Image size 250×250 · bone marrow smear:
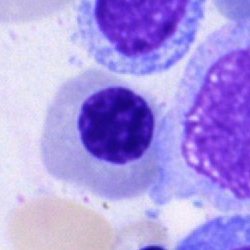 {"cell_type": "erythroblast"}